May-Grünwald-Giemsa/Pappenheim stain; bone marrow aspirate smear: 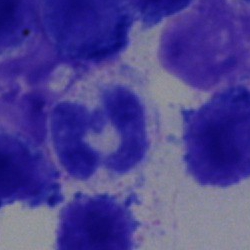
Morphology consistent with a neutrophil (segmented).